May-Grünwald-Giemsa stain · bone marrow smear: 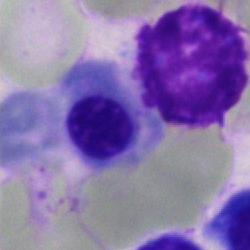 The cell type is erythroblast.